Bone marrow aspirate smear
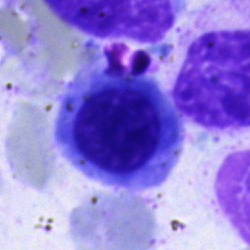

Impression → nucleated red cell.